Bone marrow smear.
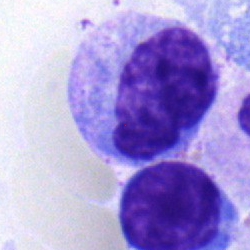Cell at the center identified as a monocyte.